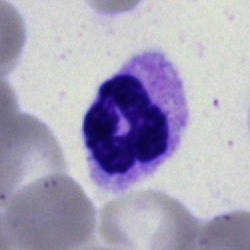Morphology consistent with a neutrophil (segmented).